Bone marrow smear. May-Grünwald-Giemsa/Pappenheim stain. Single-cell crop
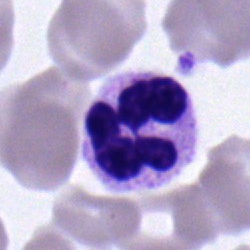

Morphological class = segmented neutrophil.